40× oil immersion · 250×250 · bone marrow smear — 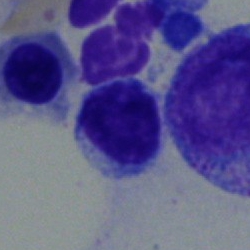 Specimen: bone marrow aspirate smear.
Cell: lymphocyte.